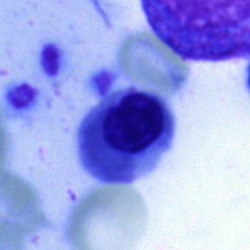Bone marrow smear showing an erythroblast.